May-Grünwald-Giemsa/Pappenheim stain; bone marrow aspirate smear: 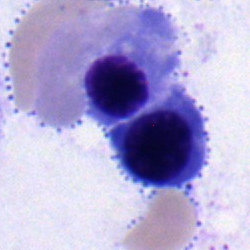
Q: What is the morphological classification of this cell?
A: It is a myelocyte.